May-Grünwald-Giemsa/Pappenheim stain · bone marrow aspirate smear · image size 250×250:
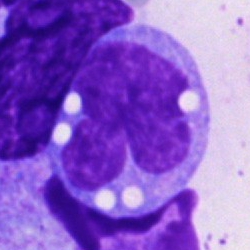

Morphology consistent with a monocyte.